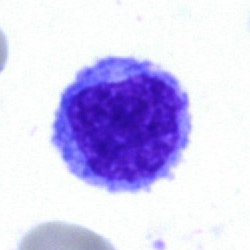

Single-cell crop from a bone marrow smear: lymphocyte.